Brightfield microscopy, 40× oil immersion; bone marrow smear.
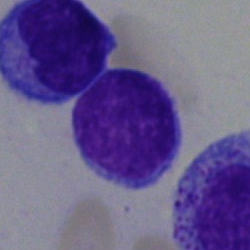 Specimen: bone marrow smear.
Cell: lymphocyte.
Lineage: lymphoid.